Bone marrow aspirate smear.
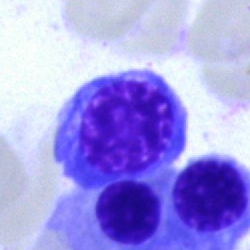Impression — normoblast.